Bone marrow aspirate smear: 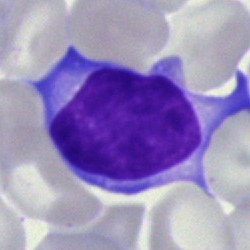
Q: What is the morphological classification of this cell?
A: It is a lymphocyte.